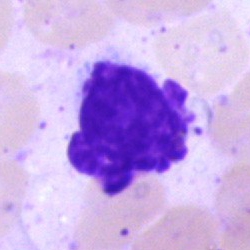

Q: What is shown here?
A: This is an artifact.